Bone marrow aspirate smear. Brightfield microscopy, 40× oil immersion:
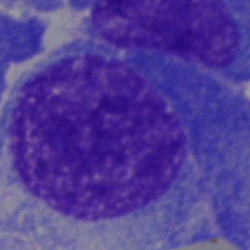 This is a plasma cell.